Cell of interest centered in the field; bone marrow aspirate smear: 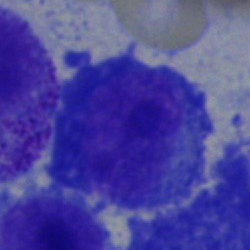

Cell — plasmacyte.